MGG-stained; bone marrow smear
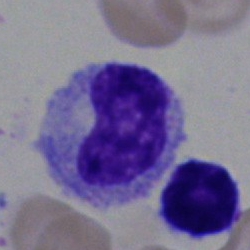 Specimen: bone marrow smear.
Morphological class: neutrophil (band).